250×250 px · bone marrow aspirate smear.
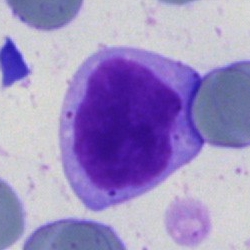 Specimen: bone marrow aspirate smear.
Cell type: blast.